Bone marrow aspirate smear
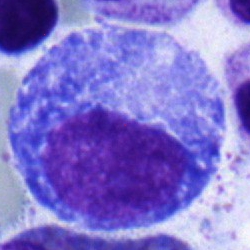
The classification is promyelocyte.